40× oil immersion; 250×250 px; bone marrow smear:
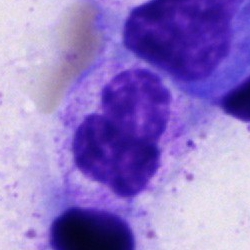Cell type — segmented neutrophil.